Bone marrow aspirate smear; 250 by 250 pixels; 40× objective, oil immersion — 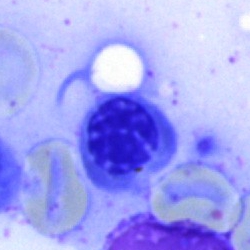
Impression — normoblast.